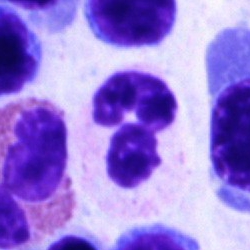

The classification is neutrophil (segmented).